Bone marrow aspirate smear — 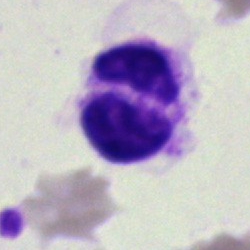
Q: What is shown here?
A: This is an artifact.